100× oil immersion; field centered on one cell; peripheral blood film — 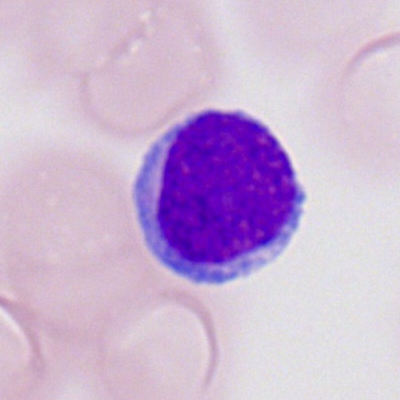Cell — lymphocyte.